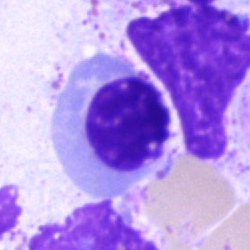 Classification: normoblast.